Romanowsky-type stain. Peripheral blood film:
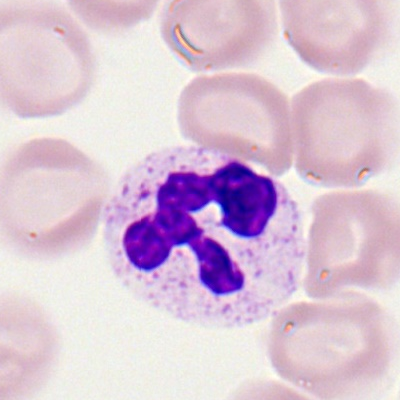 A polymorphonuclear neutrophil.